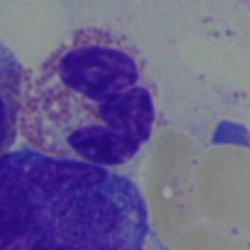 Specimen: bone marrow smear.
Morphological class: eosinophil.
Lineage: myeloid.